Bone marrow smear:
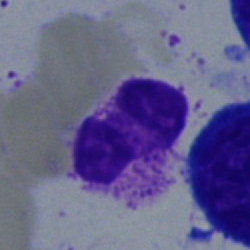
Specimen: bone marrow smear.
Cell: polymorphonuclear neutrophil.